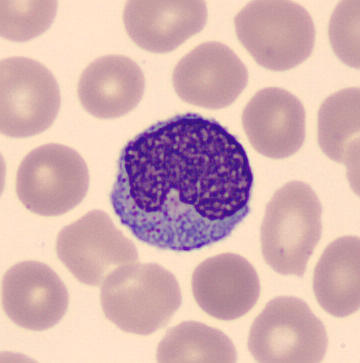Peripheral blood smear; May Grünwald-Giemsa stain.

Monocyte.